Bone marrow aspirate smear:
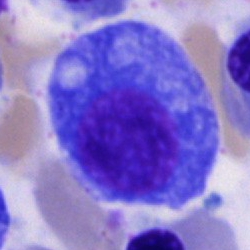
Morphological class = plasma cell.